Bone marrow smear
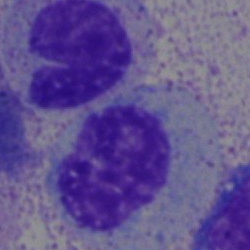Impression — myelocyte.